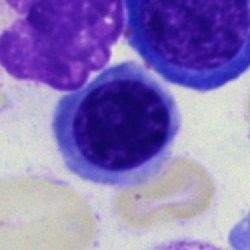Morphology → nucleated red cell.